Bone marrow aspirate smear.
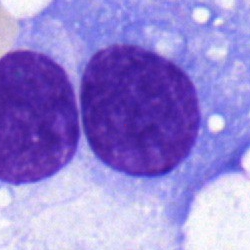

A plasma cell.